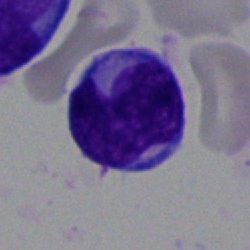 The cell shown is a lymphocyte.